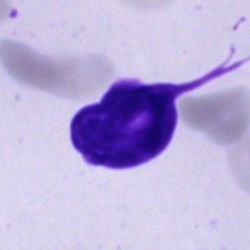
{"cell_type": "artefact"}